Bone marrow smear:
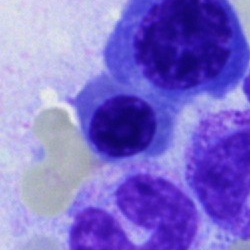 Morphology consistent with a normoblast.